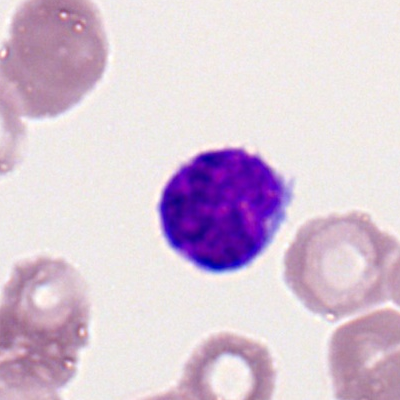Cell = lymphocyte.